Bone marrow smear
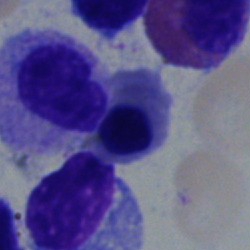

Morphology consistent with an erythroblast.